Bone marrow aspirate smear:
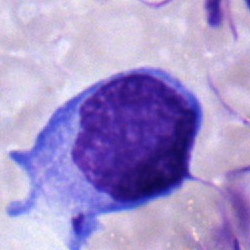

This is a lymphocyte.